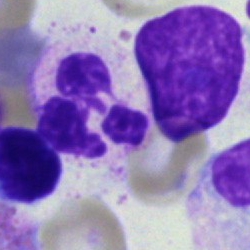

Q: What cell is this?
A: It is a segmented neutrophil.